Bone marrow aspirate smear.
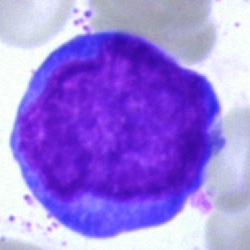
Q: What is the morphological classification of this cell?
A: It is a blast.